Bone marrow smear: 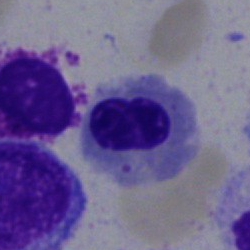
Morphology consistent with a normoblast.